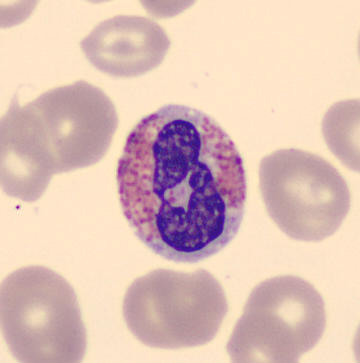Cell: eosinophil.
Preparation: May-Grünwald-Giemsa-stained. Peripheral blood film.